Bone marrow smear; image size 250×250; MGG-stained — 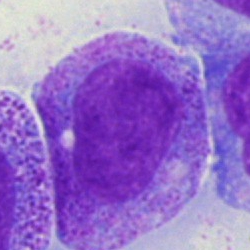Classification: promyelocyte.